Bone marrow smear:
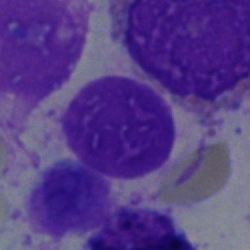Classification = artifact.